Bone marrow smear — 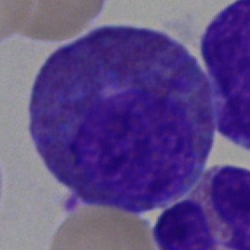 Morphology → eosinophilic granulocyte.